Bone marrow smear; 250×250 px:
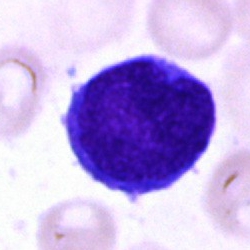 Classification = blast.